Bone marrow aspirate smear:
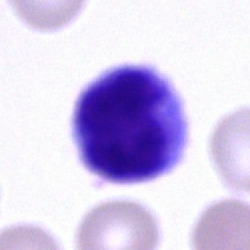Cell at the center identified as a lymphocyte.